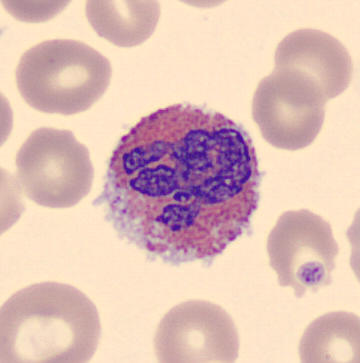

Peripheral blood smear · 360×363 · cell of interest centered in the field.

Eosinophilic granulocyte.